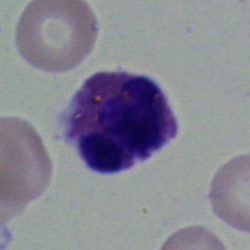 Cell: eosinophilic granulocyte.